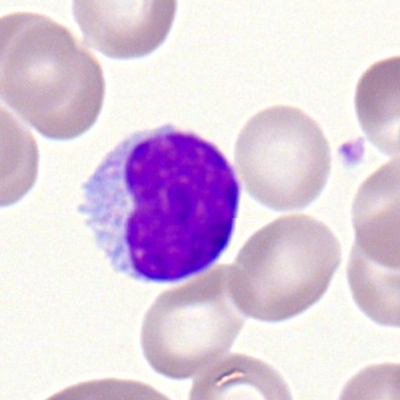
Lymphocyte.